MGG-stained. Bone marrow aspirate smear. Cell of interest centered in the field.
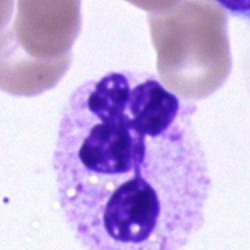Q: What type of cell is this?
A: Neutrophil (segmented).